Bone marrow aspirate smear — 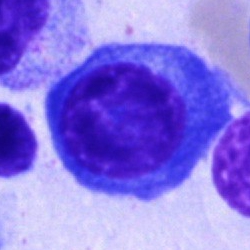 Q: Identify the cell.
A: This is a plasmacyte.